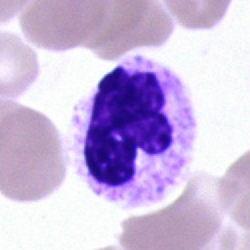Cell at the center identified as a segmented neutrophil.